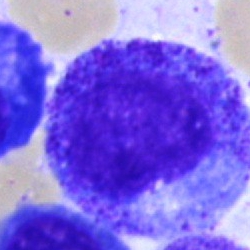Impression → promyelocyte.